Bone marrow aspirate smear:
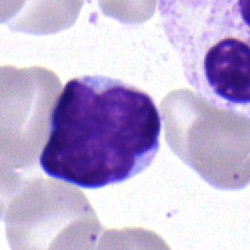{"cell_type": "lymphocyte", "lineage": "lymphoid"}